250 by 250 pixels. Brightfield, 40× oil-immersion objective. Bone marrow smear.
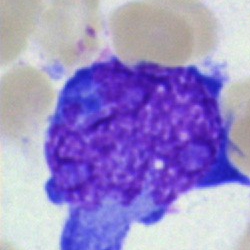Showing a blast.